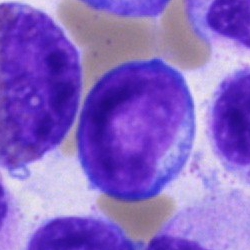 Cell at the center identified as a lymphocyte.